Bone marrow aspirate smear
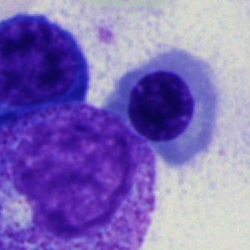Q: What is shown here?
A: Nucleated red cell.